Bone marrow aspirate smear:
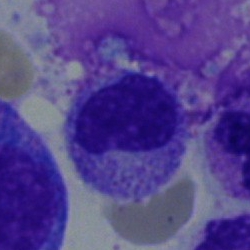
Myelocyte.